Bone marrow aspirate smear:
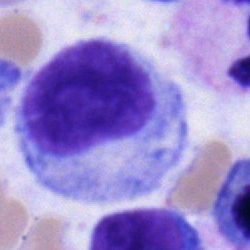
The cell shown is a promyelocyte.